May-Grünwald-Giemsa/Pappenheim stain. Bone marrow aspirate smear: 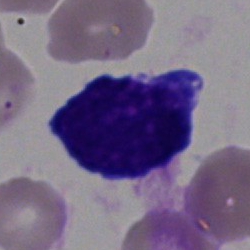 The cell shown is a blast.